Bone marrow smear. Cell of interest centered in the field:
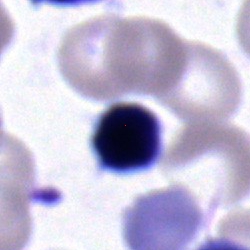

Q: Identify the cell.
A: This is a lymphocyte.